Bone marrow aspirate smear: 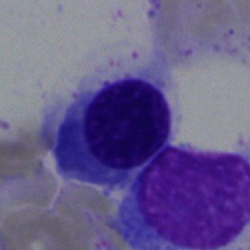

Morphology consistent with a nucleated red blood cell.